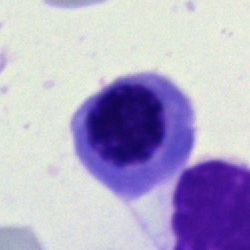 Bone marrow smear showing a normoblast.